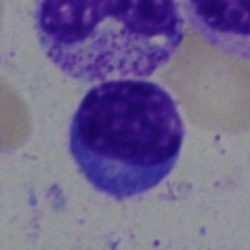 Morphology consistent with a lymphocyte.